Brightfield microscopy, 40× oil immersion · bone marrow aspirate smear: 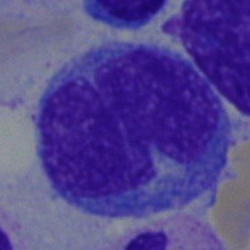
The classification is blast.